Bone marrow aspirate smear:
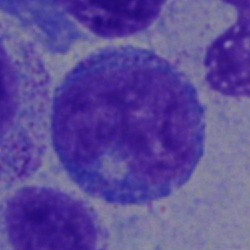
Morphology — progranulocyte.